Brightfield microscopy, 40× oil immersion · bone marrow smear: 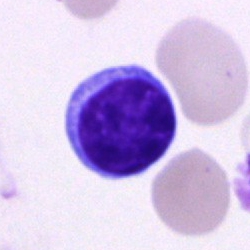

Morphological class: lymphocyte.